Bone marrow smear. 250 by 250 pixels:
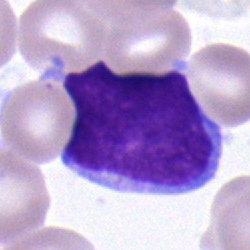
Specimen: bone marrow aspirate smear.
Classification: blast cell.